May-Grünwald-Giemsa stain. Bone marrow aspirate smear. Brightfield, 40× oil-immersion objective:
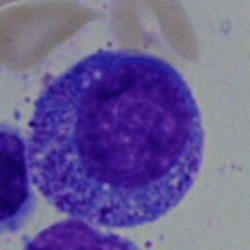
Progranulocyte.